Bone marrow aspirate smear:
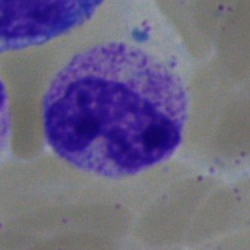The cell type is band neutrophil.